Peripheral blood smear
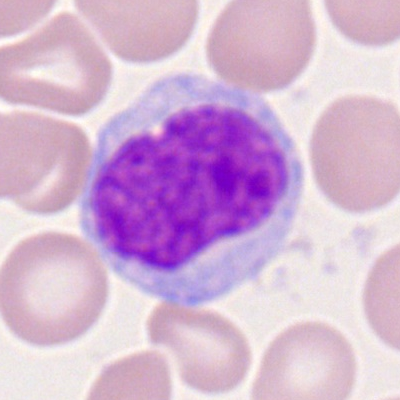

Cell = monocyte.